Bone marrow smear
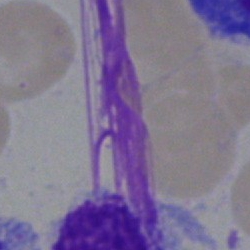
Impression → artifact.